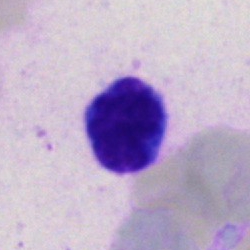 Impression — plasma cell.